Bone marrow aspirate smear.
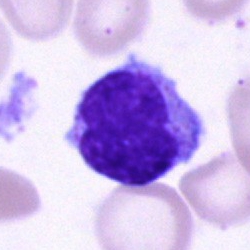

Morphological class — monocyte.